Single-cell crop · bone marrow smear — 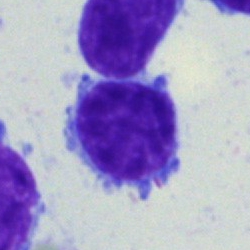

Q: Identify the cell.
A: Lymphocyte.